Bone marrow aspirate smear
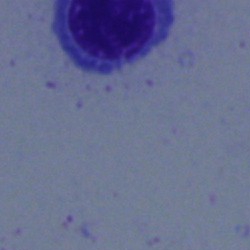Specimen: bone marrow aspirate smear.
Classification: normoblast.
Lineage: erythroid.